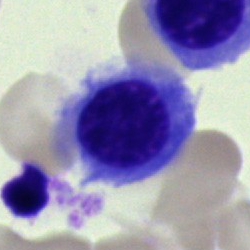 Specimen: bone marrow smear.
Cell type: normoblast.